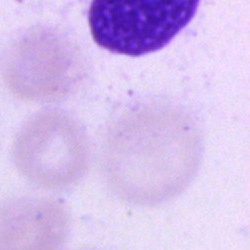

Specimen: bone marrow aspirate smear.
Cell type: artefact.